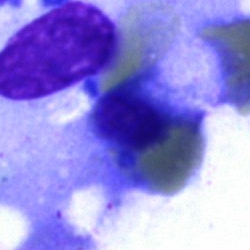
Q: What is shown here?
A: It is an artifact.